250 by 250 pixels. Bone marrow aspirate smear: 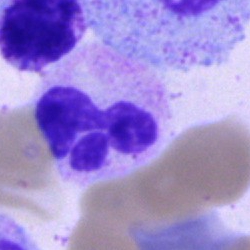Morphology consistent with a neutrophil (segmented).